Bone marrow smear — 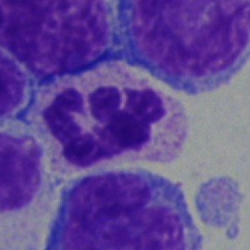
Cell: segmented neutrophil.